Bone marrow smear.
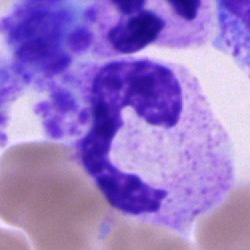Morphological class: neutrophil (segmented).